Brightfield, 40× oil-immersion objective. Bone marrow aspirate smear.
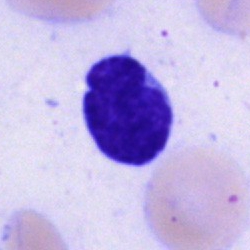

The morphological class is lymphocyte.